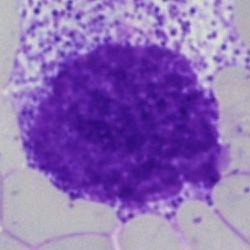

The cell shown is an artifact.